Bone marrow aspirate smear. Pappenheim-stained:
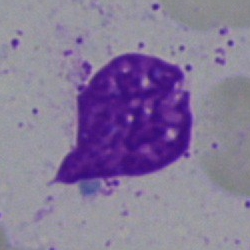

Morphology — artefact.